Bone marrow smear. 250 by 250 pixels
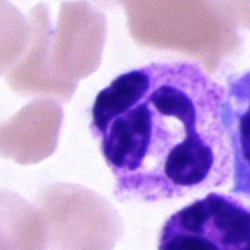

This is a polymorphonuclear neutrophil.